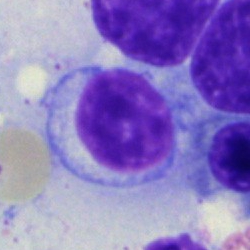 Classification — lymphocyte.